Bone marrow aspirate smear · May-Grünwald-Giemsa stain · brightfield microscopy, 40× oil immersion.
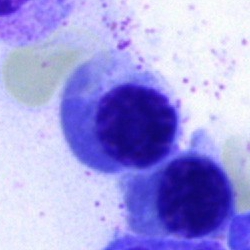 This is an erythroblast.